Cropped around one cell · bone marrow smear · brightfield microscopy, 40× oil immersion.
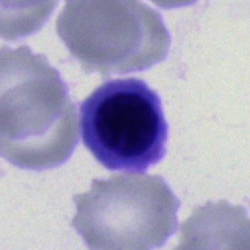

Classification — erythroblast.